Bone marrow aspirate smear: 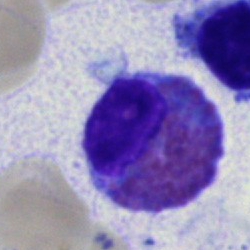
Specimen: bone marrow smear.
Cell type: eosinophil.
Lineage: myeloid.